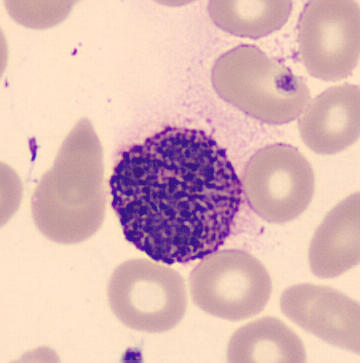

Q: Which cell type is shown here?
A: Basophil.